MGG-stained; bone marrow smear.
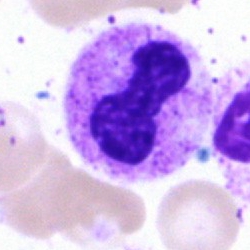
Stab cell.